Bone marrow aspirate smear; 250×250; cropped around one cell
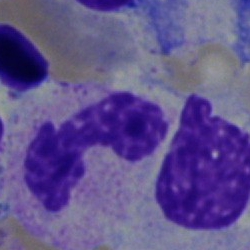 {"cell_type": "segmented neutrophil", "lineage": "myeloid"}